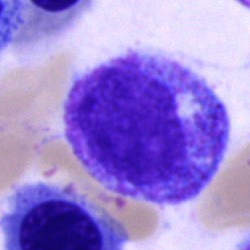

Cell: progranulocyte.